Bone marrow aspirate smear; cell of interest centered in the field; 250×250.
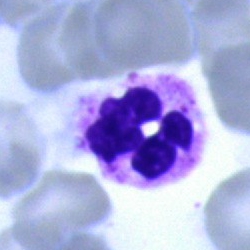

Morphological class — segmented neutrophil.